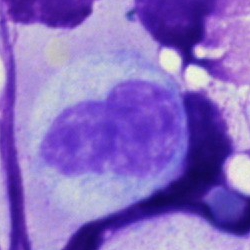 The classification is neutrophil (band).